Bone marrow smear — 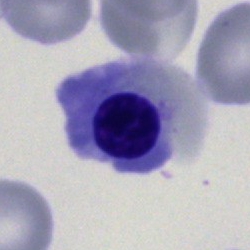Morphology consistent with a nucleated red cell.